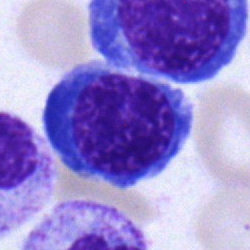 Q: Which cell type is shown here?
A: This is a normoblast.